Bone marrow aspirate smear:
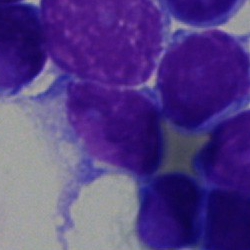

The cell shown is a lymphocyte.